MGG-stained; bone marrow smear.
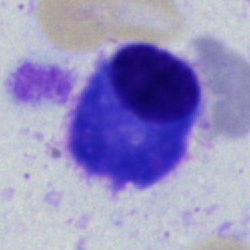

Morphology consistent with a plasmacyte.